Romanowsky stain; peripheral blood smear; single-cell crop:
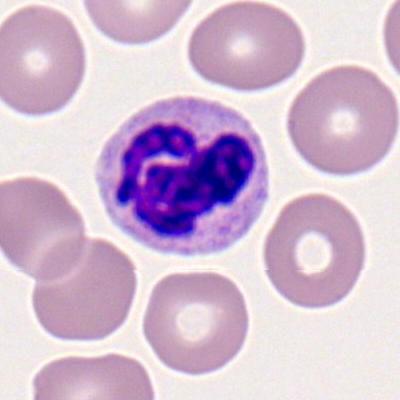

Neutrophil (segmented).